Bone marrow smear
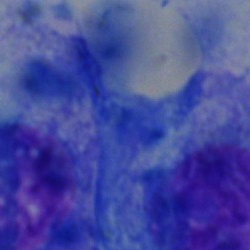
Q: What cell is this?
A: It is a plasma cell.